Field centered on one cell. Bone marrow smear: 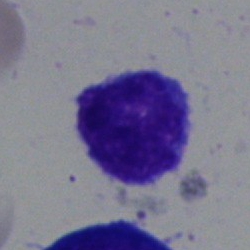 Cell at the center identified as a lymphocyte.